Bone marrow aspirate smear — 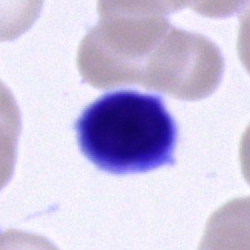{"cell_type": "lymphocyte"}